Bone marrow smear — 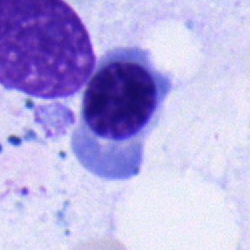Showing an erythroblast.